Bone marrow aspirate smear; May-Grünwald-Giemsa stain: 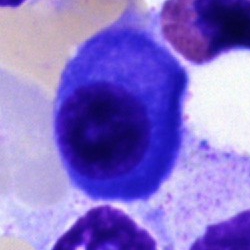

Cell at the center identified as a plasmacyte.